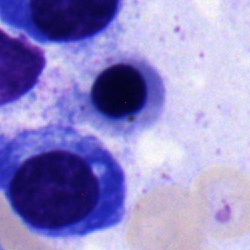

The classification is nucleated red blood cell.